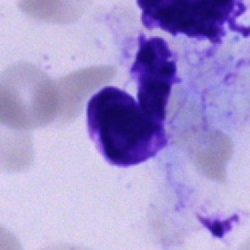

Bone marrow smear showing an artefact.